Single-cell crop · bone marrow aspirate smear — 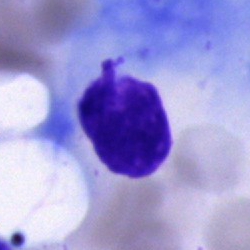 An artifact.